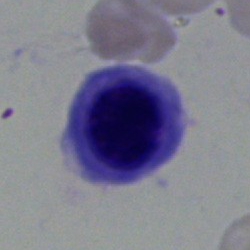

Specimen: bone marrow aspirate smear.
Classification: normoblast.
Lineage: erythroid.